Bone marrow aspirate smear.
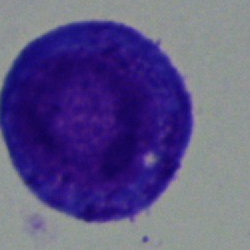Q: What is shown here?
A: Progranulocyte.